Bone marrow aspirate smear
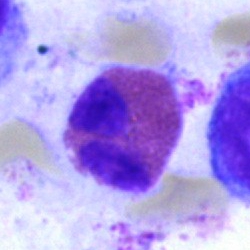
Specimen: bone marrow aspirate smear.
Cell type: eosinophil.
Lineage: myeloid.